MGG-stained · bone marrow aspirate smear.
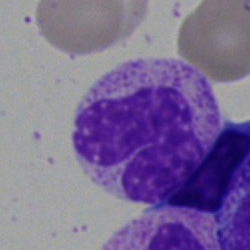 Impression → segmented neutrophil.